250×250 · brightfield, 40× oil-immersion objective · bone marrow aspirate smear.
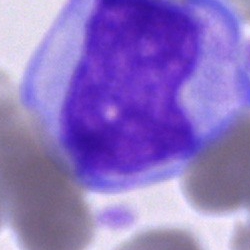

An unidentifiable cell.